Bone marrow aspirate smear. 250×250 px.
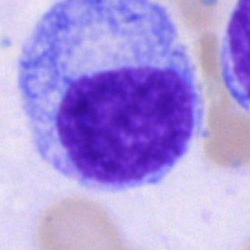Specimen: bone marrow smear.
Morphological class: progranulocyte.
Lineage: myeloid.